Bone marrow smear.
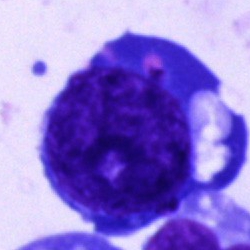
The morphological class is blast.